Image size 400×400 · peripheral blood smear
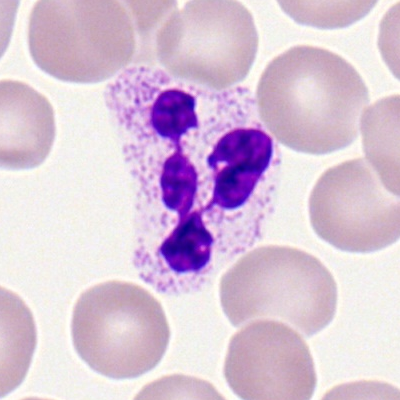

Cell at the center identified as a neutrophil (segmented).